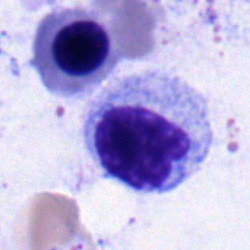 Q: What type of cell is this?
A: It is a neutrophil (segmented).